Bone marrow smear — 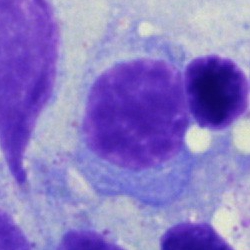Impression → lymphocyte.